Bone marrow smear — 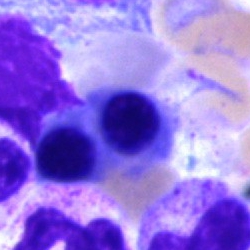
Showing an erythroblast.